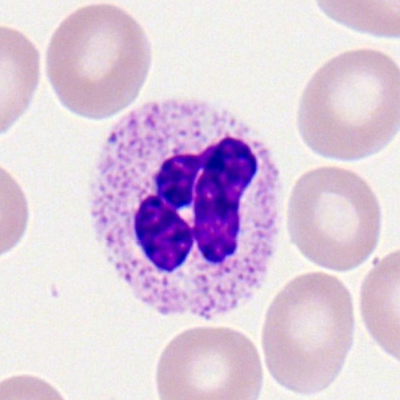 Specimen: peripheral blood film.
Cell type: polymorphonuclear neutrophil.